MGG-stained; bone marrow aspirate smear — 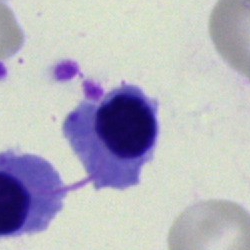
Q: What is shown here?
A: A normoblast.